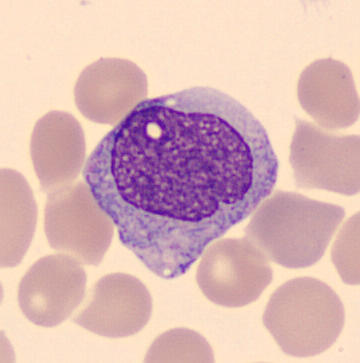 Classification — monocyte.